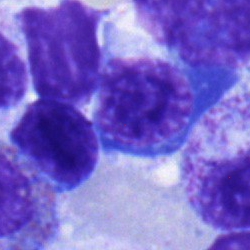

Nucleated red cell.